Bone marrow aspirate smear. 250 by 250 pixels
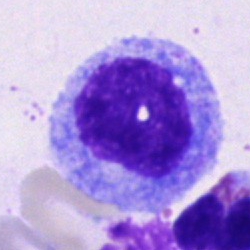

Classification = progranulocyte.